250×250; bone marrow aspirate smear; Pappenheim-stained
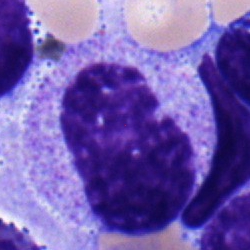
Cell at the center identified as a myelocyte.